Bone marrow aspirate smear.
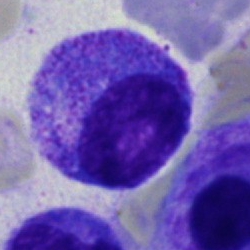 {"cell_type": "promyelocyte", "lineage": "myeloid"}